Bone marrow smear; cropped around one cell — 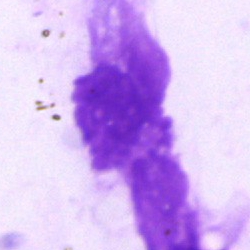
Q: What is shown here?
A: An artefact.